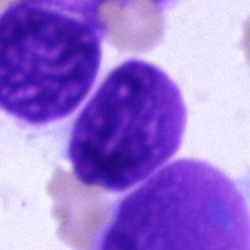 Cell = unidentifiable cell.